Bone marrow aspirate smear:
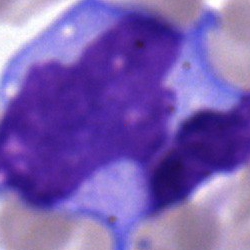 The classification is monocyte.